250×250 px. Bone marrow aspirate smear.
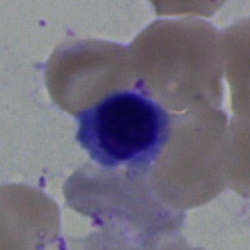
{"cell_type": "nucleated red blood cell", "lineage": "erythroid"}